Field centered on one cell; bone marrow smear:
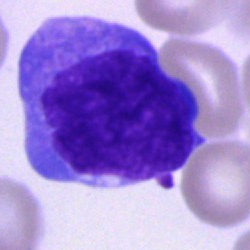
Morphology consistent with a blast.